250×250 px · bone marrow smear.
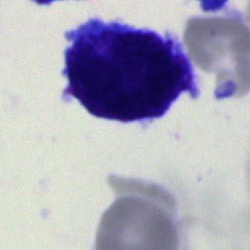
Specimen: bone marrow smear.
Cell: blast cell.